Bone marrow smear. 40× oil immersion. Cropped around one cell.
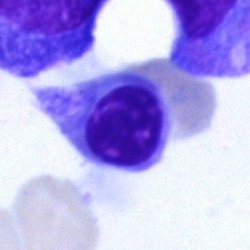Nucleated red blood cell.